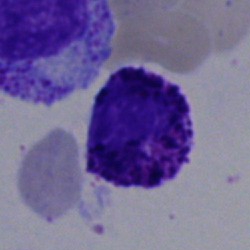
Morphological class: basophilic granulocyte.